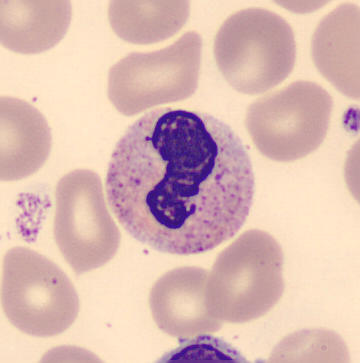

Q: What cell is this?
A: A band-form neutrophil.